Peripheral blood film
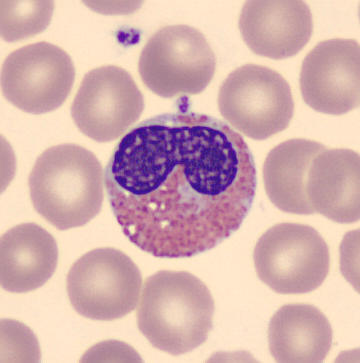Cell at the center identified as an eosinophil.